Bone marrow aspirate smear.
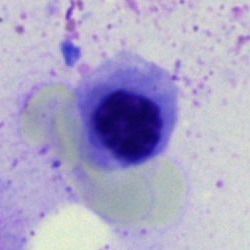

Specimen: bone marrow aspirate smear.
Morphological class: erythroblast.